Bone marrow aspirate smear. Cell of interest centered in the field — 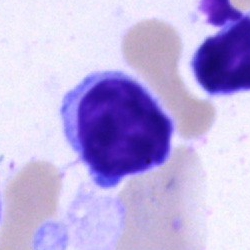 Cell = lymphocyte.